Bone marrow aspirate smear.
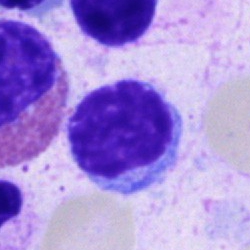
Specimen: bone marrow smear.
Cell type: lymphocyte.
Lineage: lymphoid.